Bone marrow aspirate smear
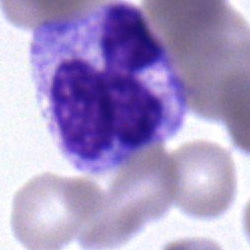 Showing a neutrophil (segmented).